Bone marrow smear
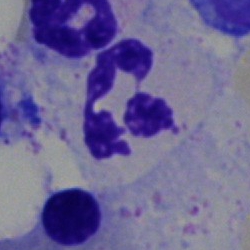 This is a segmented neutrophil.